Bone marrow smear: 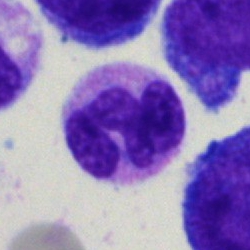
Classification — monocyte.